Bone marrow smear
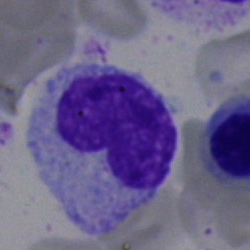 Specimen: bone marrow aspirate smear.
Morphological class: metamyelocyte.
Lineage: myeloid.